Bone marrow smear:
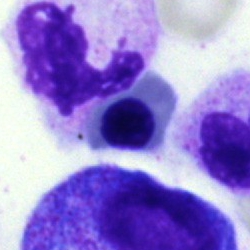

Morphology consistent with an erythroblast.